Bone marrow smear:
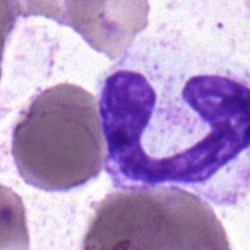
Neutrophil (band).